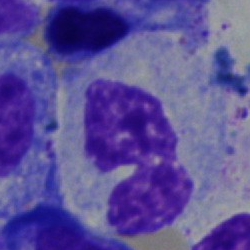Showing a polymorphonuclear neutrophil.